Brightfield microscopy, 40× oil immersion · bone marrow aspirate smear.
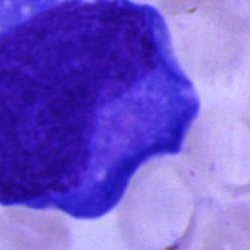

Classification = blast.